250×250. Bone marrow aspirate smear
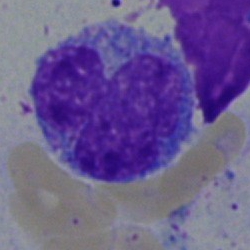 Showing a monocyte.